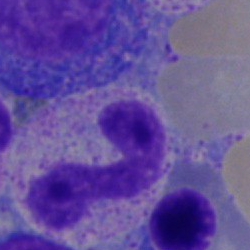
Cell type — neutrophil (segmented).